Bone marrow aspirate smear · brightfield, 40× oil-immersion objective: 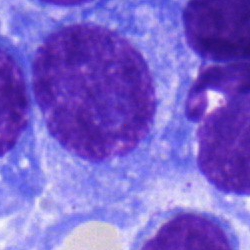

Cell: plasmacyte.